Bone marrow aspirate smear.
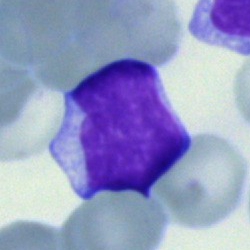

Impression → lymphocyte.